Cell of interest centered in the field; peripheral blood smear
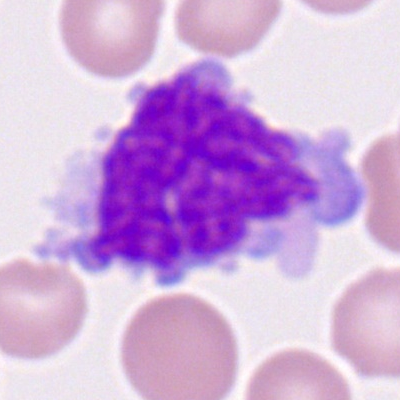

Q: What is shown here?
A: Monocyte.